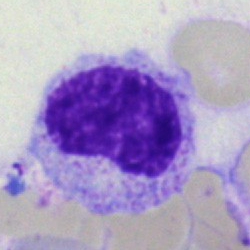
The cell is metamyelocyte.